Bone marrow aspirate smear
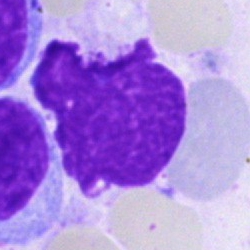
This is an artifact.